Bone marrow aspirate smear — 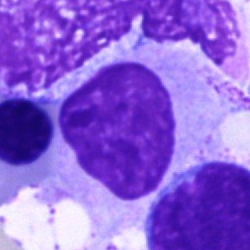Specimen: bone marrow smear.
Morphological class: unidentifiable cell.